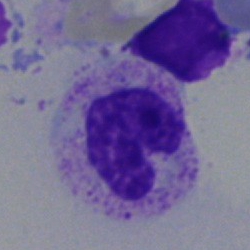

Specimen: bone marrow smear.
Morphological class: metamyelocyte.